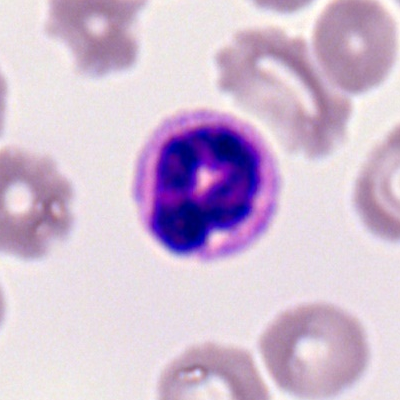 Showing a segmented neutrophil.